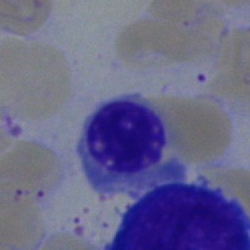 This is a nucleated red blood cell.